250×250 px · bone marrow smear · brightfield, 40× oil-immersion objective:
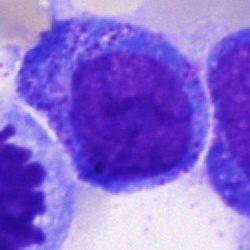

Morphological class = progranulocyte.